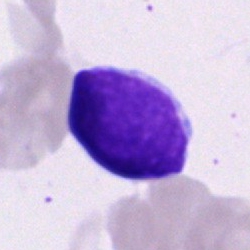 Impression — blast cell.